Bone marrow aspirate smear · 40× objective, oil immersion · May-Grünwald-Giemsa/Pappenheim stain.
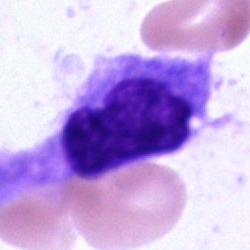
Specimen: bone marrow smear.
Classification: plasma cell.